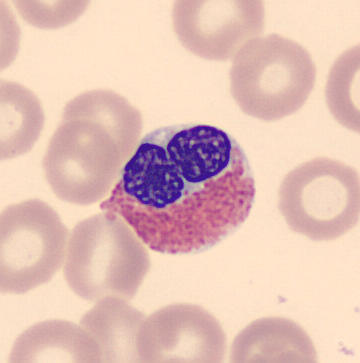

360×363. MGG stain. Peripheral blood smear.
Morphology → eosinophil.